Peripheral blood smear: 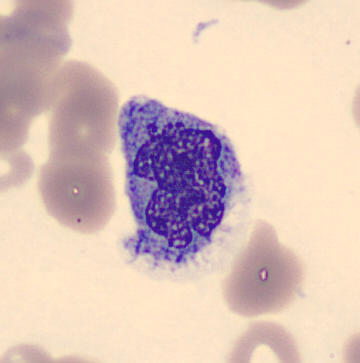 Showing a monocyte.